Peripheral blood film
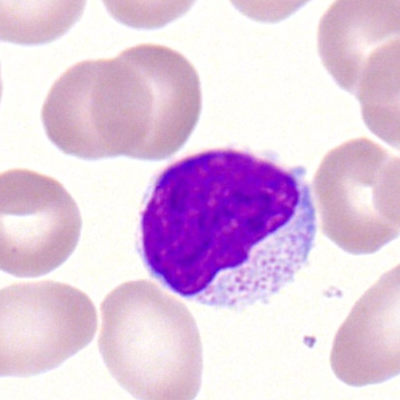

This is a lymphocyte.